Bone marrow aspirate smear.
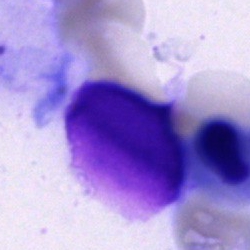
Cell — artefact.